40× oil immersion. Bone marrow aspirate smear. 250×250: 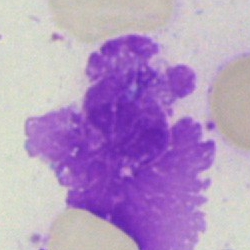
Cell at the center identified as an artefact.